Bone marrow smear
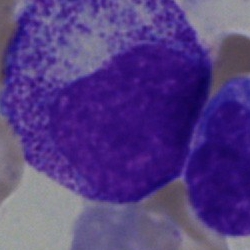

Specimen: bone marrow smear.
Classification: progranulocyte.
Lineage: myeloid.